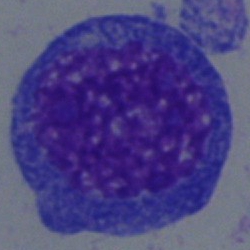

Q: What is shown here?
A: This is a blast.